Bone marrow aspirate smear:
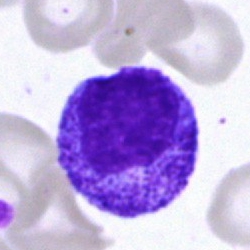Q: What type of cell is this?
A: It is a myelocyte.